Bone marrow aspirate smear. 250 by 250 pixels: 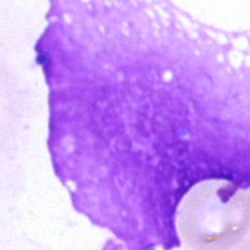Morphological class = artefact.